Bone marrow aspirate smear
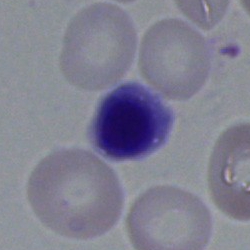Impression → nucleated red blood cell.